Bone marrow smear
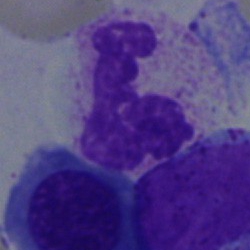Specimen: bone marrow smear.
Morphological class: neutrophil (segmented).
Lineage: myeloid.